Bone marrow smear
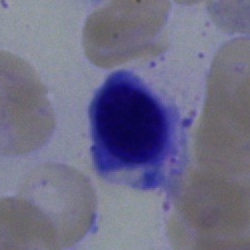
Cell: erythroblast.